Pappenheim-stained; bone marrow aspirate smear:
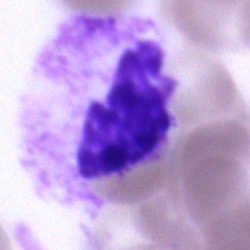 Specimen: bone marrow smear.
Cell: neutrophil (segmented).
Lineage: myeloid.